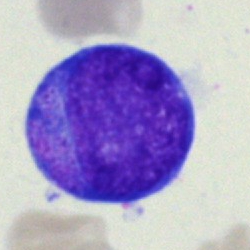Morphology — blast cell.